Bone marrow smear.
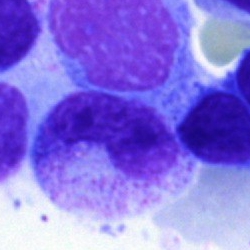 Impression — band-form neutrophil.